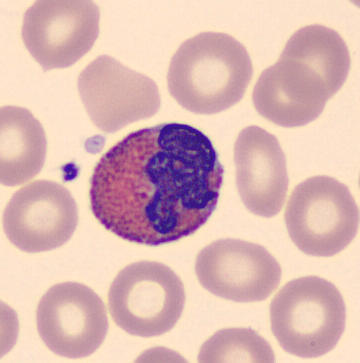Morphology → eosinophil.